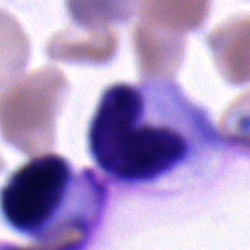
Cell type: band neutrophil.